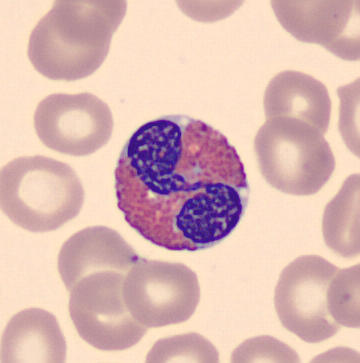 Q: What type of cell is this?
A: It is an eosinophilic granulocyte.